Bone marrow smear.
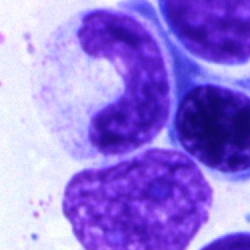Impression → band-form neutrophil.